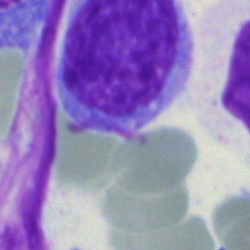

Cell at the center identified as a lymphocyte.